MGG-stained · brightfield, 40× oil-immersion objective · bone marrow aspirate smear — 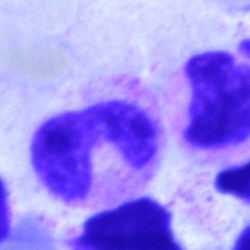 Q: Which cell type is shown here?
A: It is a stab cell.